Bone marrow aspirate smear · May-Grünwald-Giemsa stain · 250×250 — 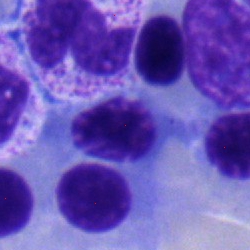 Specimen: bone marrow smear.
Cell: erythroblast.
Lineage: erythroid.